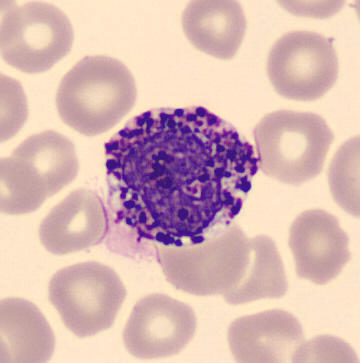 Image: Cell of interest centered in the field. Peripheral blood film. Identified as a basophil.